Peripheral blood smear.
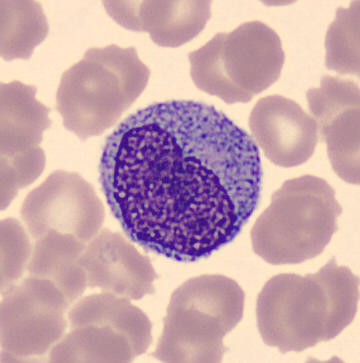

Morphological class = monocyte.